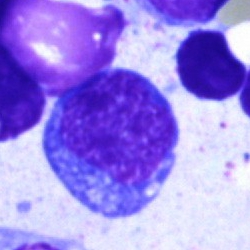
Bone marrow aspirate smear, cell at the center — unidentifiable cell.